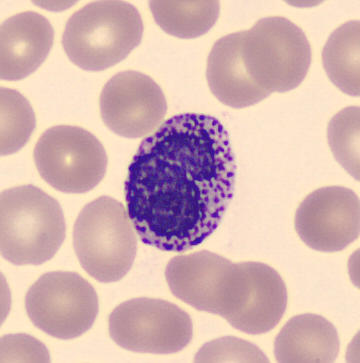Cell at the center identified as a basophil. Imaged on a CellaVision DM96 analyser. Peripheral blood smear.